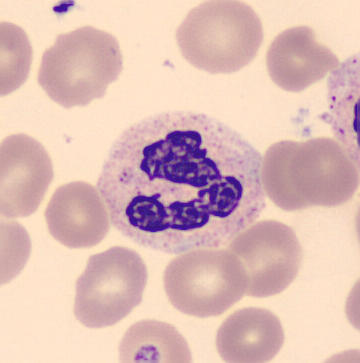Morphology consistent with a neutrophil (segmented). Acquisition: Peripheral blood smear.